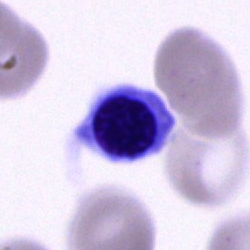Bone marrow smear showing an erythroblast.